Bone marrow aspirate smear.
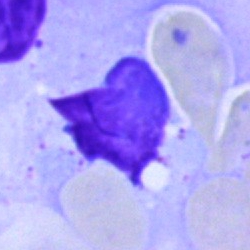

Cell type = artifact.